Bone marrow smear: 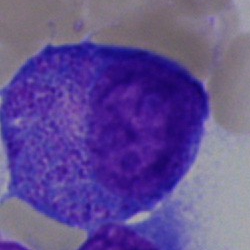
Specimen: bone marrow smear.
Classification: promyelocyte.
Lineage: myeloid.